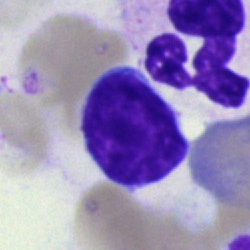
Morphology — lymphocyte.